Bone marrow aspirate smear.
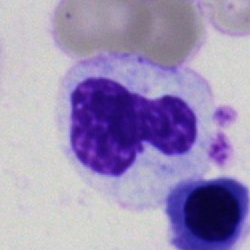

Cell type: neutrophil (segmented).